Bone marrow aspirate smear
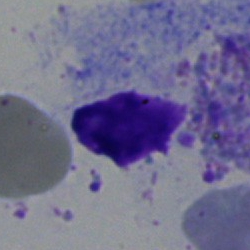

Morphology — artefact.